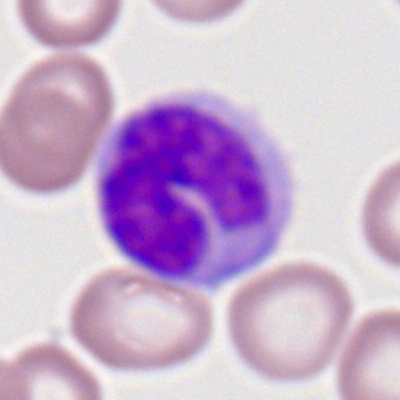
A monocyte on a peripheral blood smear.